40× oil immersion; bone marrow aspirate smear:
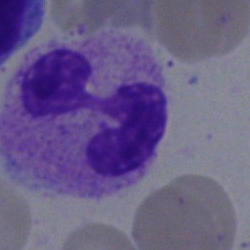

Morphological class = polymorphonuclear neutrophil.